Brightfield microscopy, 40× oil immersion. Cell of interest centered in the field. Bone marrow aspirate smear
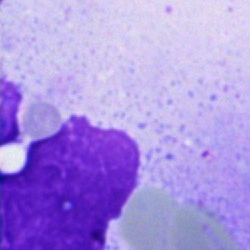 The cell type is artefact.